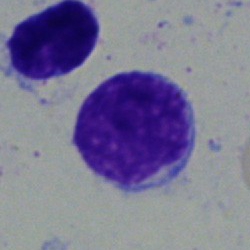
A lymphocyte.